Bone marrow smear
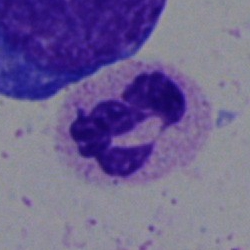Morphology → neutrophil (segmented).